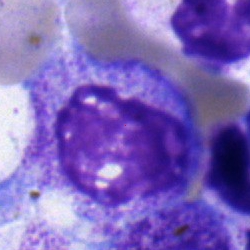
Bone marrow aspirate smear, cell at the center — myelocyte.